Cropped around one cell · bone marrow smear: 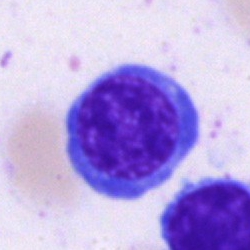Nucleated red cell.